Peripheral blood smear — 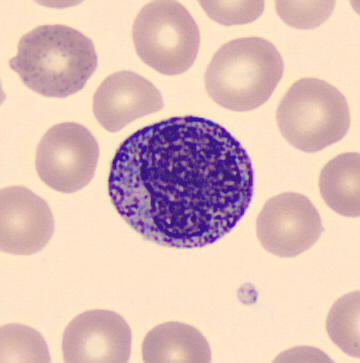
Identified as a metamyelocyte.